Pappenheim-stained. Bone marrow smear. Cell of interest centered in the field:
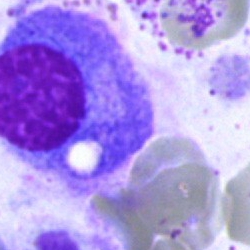 Morphology — plasmacyte.